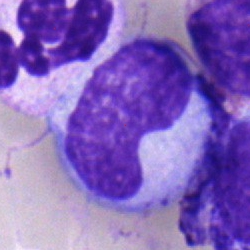 Classification = metamyelocyte.